Bone marrow aspirate smear — 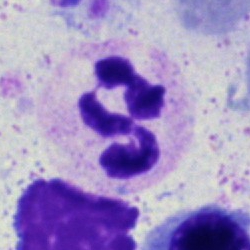 {"cell_type": "polymorphonuclear neutrophil", "lineage": "myeloid"}